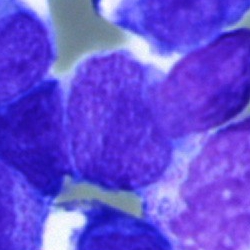 {"cell_type": "blast"}